Bone marrow smear.
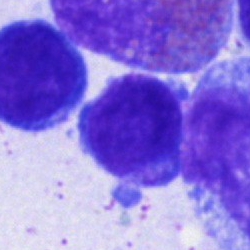

Q: What type of cell is this?
A: This is an unidentifiable cell.